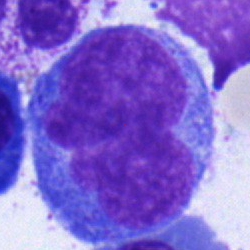 Impression → monocyte.